MGG-stained; bone marrow aspirate smear — 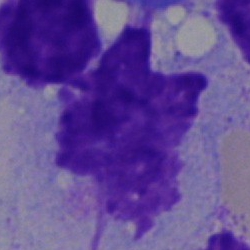Impression → artifact.